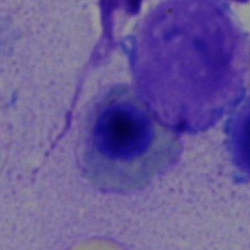
Q: What is shown here?
A: This is a normoblast.